MGG-stained; bone marrow smear; brightfield, 40× oil-immersion objective.
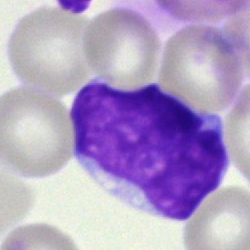Showing a blast.